Bone marrow smear:
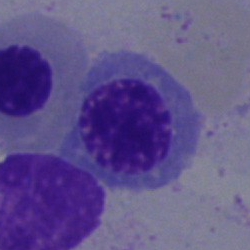
This is a nucleated red cell.